Bone marrow aspirate smear.
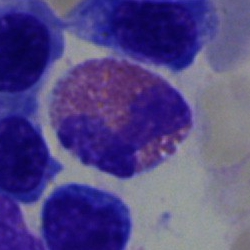 Specimen: bone marrow aspirate smear.
Cell type: eosinophil.